Bone marrow smear — 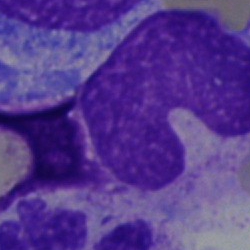

The cell type is artifact.